Bone marrow aspirate smear.
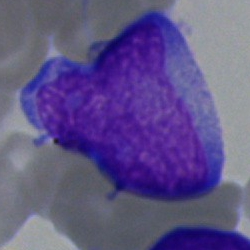
Q: What is the morphological classification of this cell?
A: Blast cell.